Bone marrow aspirate smear
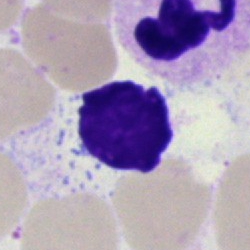 Q: What is shown here?
A: It is an artefact.